Brightfield microscopy, 40× oil immersion · bone marrow smear
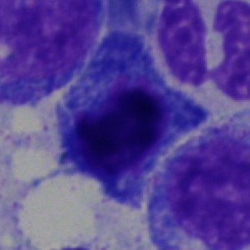

Morphology consistent with an unidentifiable cell.